Bone marrow smear. Image size 250×250. Cell of interest centered in the field.
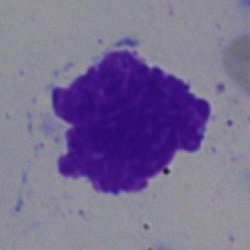 Classification = artifact.